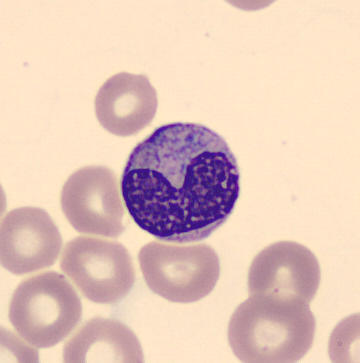
MGG stain · peripheral blood smear · image size 360×363. Cell — metamyelocyte.